Bone marrow smear; MGG-stained:
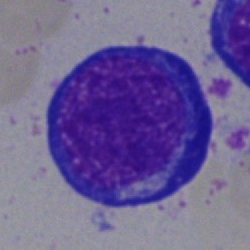

Q: What is shown here?
A: This is a nucleated red cell.